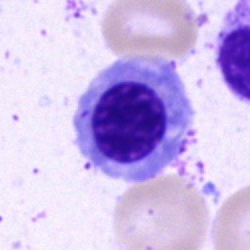

Specimen: bone marrow smear.
Classification: normoblast.